Bone marrow smear
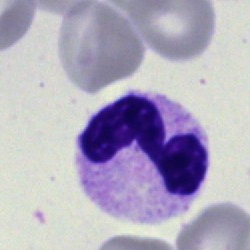Cell at the center identified as a segmented neutrophil.